Bone marrow smear.
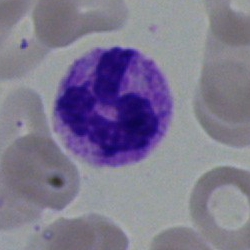
Morphology consistent with a segmented neutrophil.